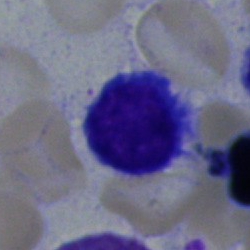 Lymphocyte.